40× oil immersion · single-cell crop · bone marrow aspirate smear:
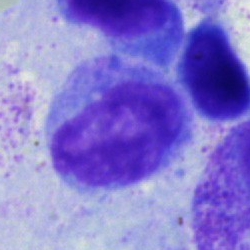 Q: What is the morphological classification of this cell?
A: Monocyte.